Peripheral blood film: 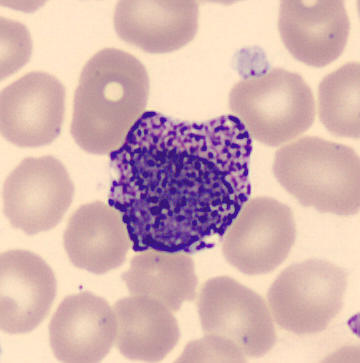
Q: What is shown here?
A: A basophil.